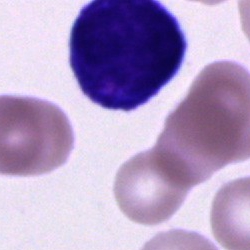

Morphology — unidentifiable cell.